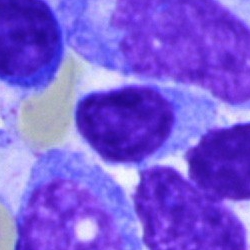Q: Identify the cell.
A: A lymphocyte.